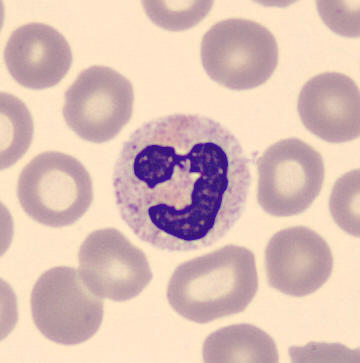

Acquisition: Peripheral blood film.

Cell — neutrophil (segmented).